Bone marrow smear · May-Grünwald-Giemsa/Pappenheim stain.
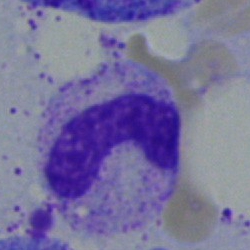Cell at the center identified as a band-form neutrophil.